Bone marrow aspirate smear: 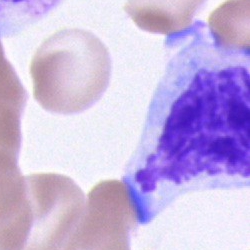
Showing an unidentifiable cell.